Bone marrow aspirate smear — 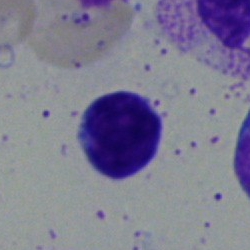
Morphology — lymphocyte.